Bone marrow smear. Brightfield microscopy, 40× oil immersion.
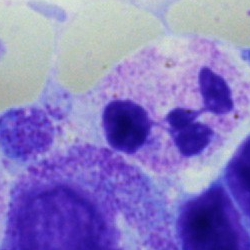 Impression — neutrophil (segmented).